Bone marrow aspirate smear
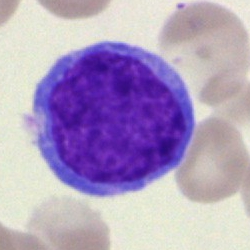
Morphology → blast.